Bone marrow smear · 40× objective, oil immersion · image size 250×250.
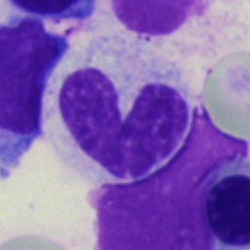 Specimen: bone marrow smear.
Cell type: band neutrophil.
Lineage: myeloid.